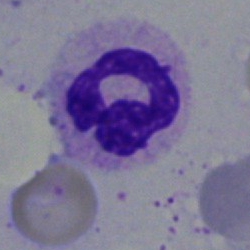 Classification: neutrophil (segmented).